May-Grünwald-Giemsa/Pappenheim stain; image size 250×250; bone marrow aspirate smear:
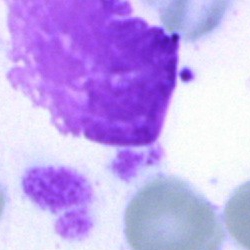

An artefact.